Bone marrow smear. 40× objective, oil immersion:
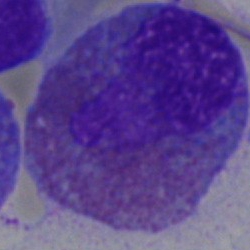Cell: eosinophilic granulocyte.